Bone marrow aspirate smear. Field centered on one cell:
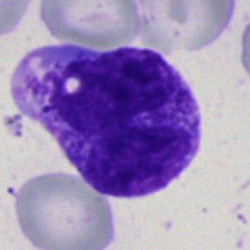Showing a band neutrophil.